Automated cell imaging (CellaVision DM96). Peripheral blood film
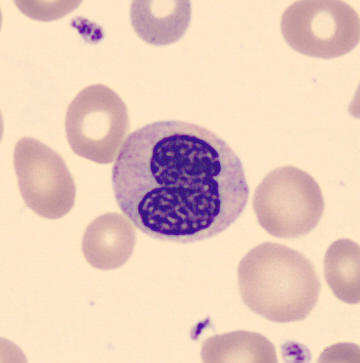

The classification is metamyelocyte.